Peripheral blood smear. 100× oil immersion: 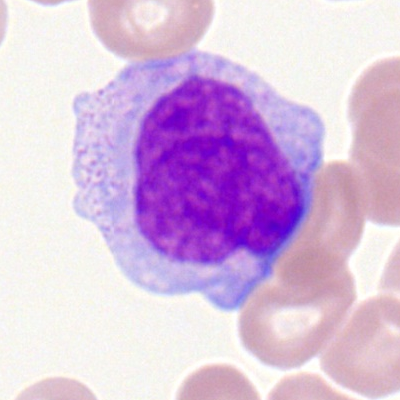
Cell at the center identified as a monocyte.